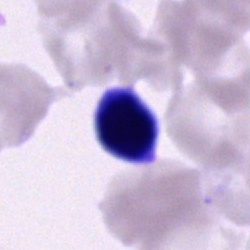

Q: What is shown here?
A: This is an artifact.